250×250 px · bone marrow smear.
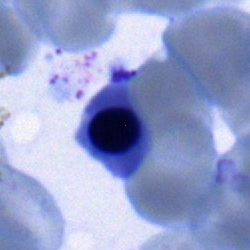Morphological class — nucleated red blood cell.